Bone marrow smear · Pappenheim-stained
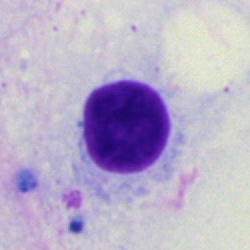
Specimen: bone marrow smear.
Cell type: artefact.